Bone marrow aspirate smear:
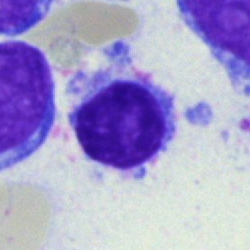Q: What cell is this?
A: It is a lymphocyte.